250×250; bone marrow smear — 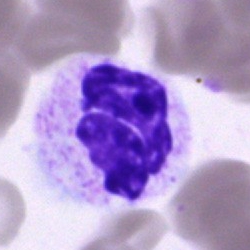A neutrophil (segmented).